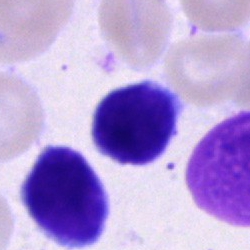

The cell is lymphocyte.